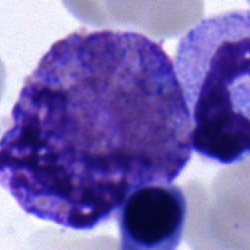

Cell type = eosinophil.